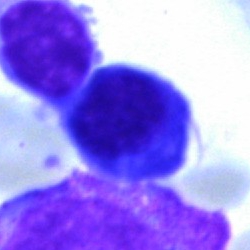
Morphology → nucleated red cell.